Bone marrow aspirate smear.
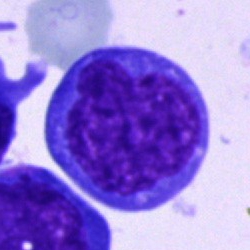

Q: Identify the cell.
A: It is a blast.